May-Grünwald-Giemsa stain; 250 by 250 pixels; bone marrow aspirate smear — 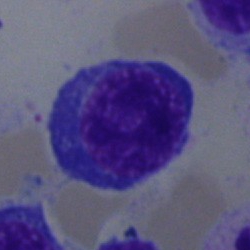Cell — normoblast.